Bone marrow aspirate smear: 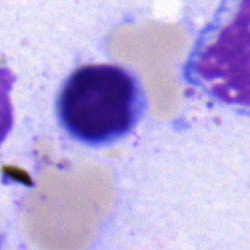
Cell type — lymphocyte.